Bone marrow aspirate smear. 250×250. Field centered on one cell
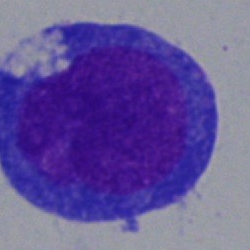
Showing a blast.